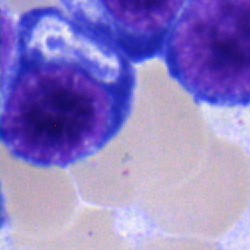Q: Identify the cell.
A: This is an erythroblast.